Bone marrow aspirate smear: 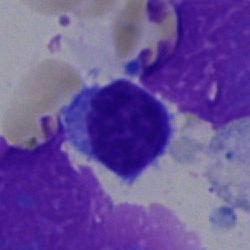
Q: Which cell type is shown here?
A: This is a lymphocyte.